Bone marrow smear; May-Grünwald-Giemsa stain.
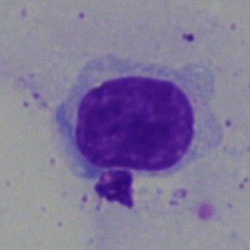
Classification = lymphocyte.